May-Grünwald-Giemsa stain. Bone marrow aspirate smear:
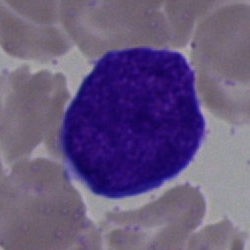

Morphological class: lymphocyte.